Bone marrow aspirate smear:
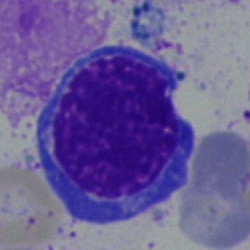

Morphology → nucleated red cell.